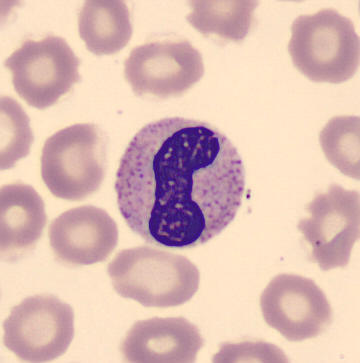

Specimen: peripheral blood film.
Cell type: stab cell.
Lineage: myeloid.